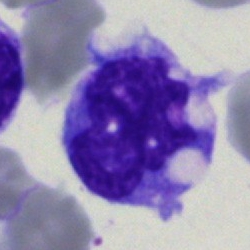
Cell type — monocyte.